Bone marrow aspirate smear. Cropped around one cell — 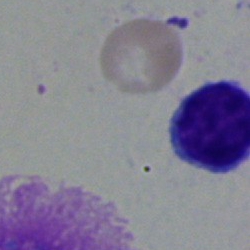 The cell type is lymphocyte.